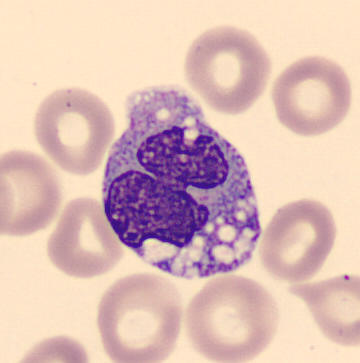
Morphology — monocyte.